Bone marrow smear:
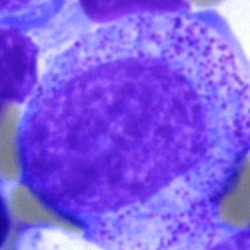
Q: Which cell type is shown here?
A: This is a progranulocyte.